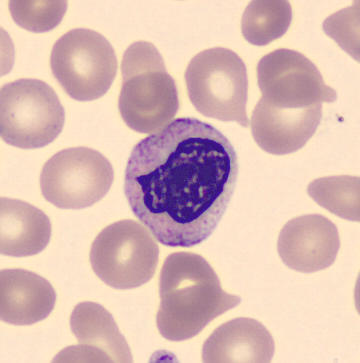 Q: What is shown here?
A: This is a metamyelocyte.
Peripheral blood film · field centered on one cell · imaged on a CellaVision DM96 analyser.